Bone marrow smear; brightfield microscopy, 40× oil immersion; Pappenheim-stained — 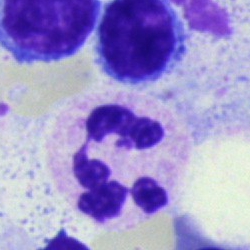

Q: What cell is this?
A: This is a segmented neutrophil.